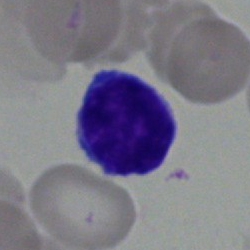

Q: What cell is this?
A: It is a lymphocyte.